Single-cell crop. Bone marrow aspirate smear.
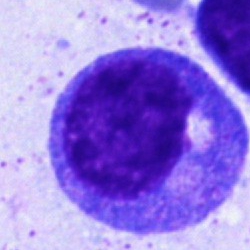Morphological class: progranulocyte.